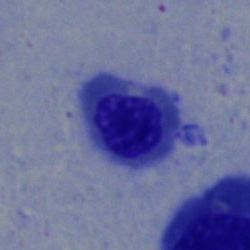Specimen: bone marrow smear.
Cell: nucleated red cell.